Cell of interest centered in the field; bone marrow aspirate smear.
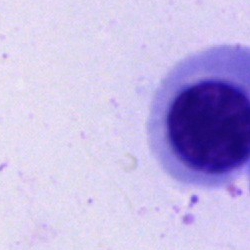Cell = normoblast.